Bone marrow smear. 250×250:
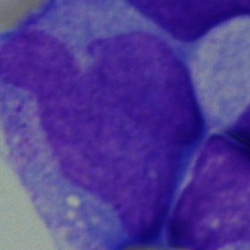

Monocyte.